Bone marrow smear. 40× oil immersion. Cropped around one cell — 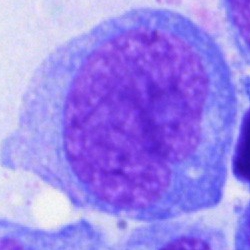 Specimen: bone marrow aspirate smear.
Cell type: blast cell.